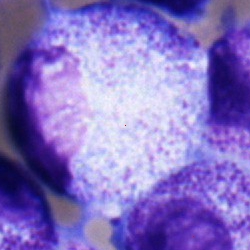Bone marrow smear showing a myelocyte.